250×250 · bone marrow aspirate smear · 40× oil immersion:
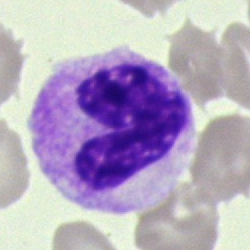Q: What cell is this?
A: It is a band neutrophil.